Bone marrow smear:
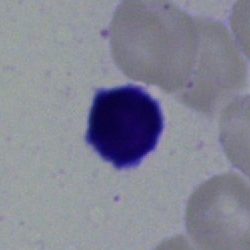Q: What is shown here?
A: A lymphocyte.